250×250 · bone marrow smear · brightfield microscopy, 40× oil immersion — 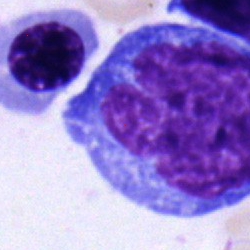
Q: What cell is this?
A: Monocyte.